Bone marrow aspirate smear
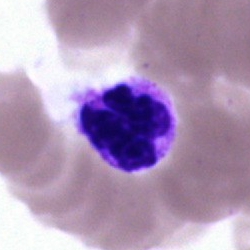

Q: What is shown here?
A: Polymorphonuclear neutrophil.